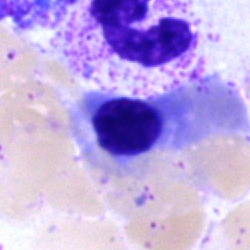
Q: What cell is this?
A: This is a normoblast.